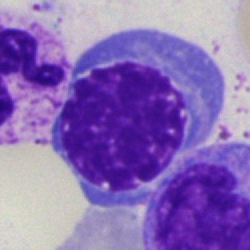 Q: What is the morphological classification of this cell?
A: It is a nucleated red blood cell.